May-Grünwald-Giemsa stain. Bone marrow aspirate smear. Field centered on one cell.
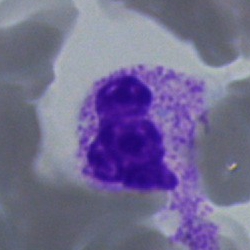 This is a neutrophil (segmented).